May-Grünwald-Giemsa stain · 40× objective, oil immersion · bone marrow smear — 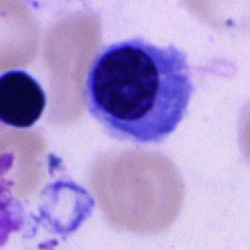The cell type is erythroblast.